Bone marrow smear · 250×250 px · 40× oil immersion — 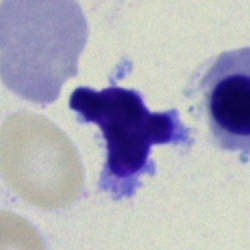
Classification — lymphocyte.